May-Grünwald-Giemsa stain. Bone marrow aspirate smear: 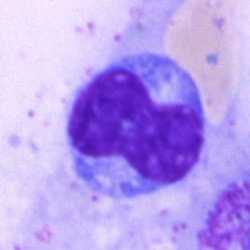
Impression — lymphocyte.